Romanowsky-stained. Peripheral blood film
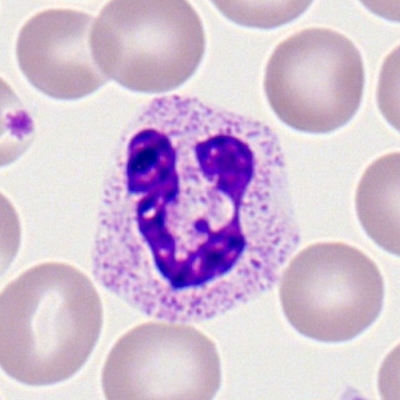

This is a neutrophil (segmented).